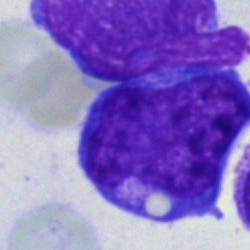Impression → blast.